Bone marrow smear.
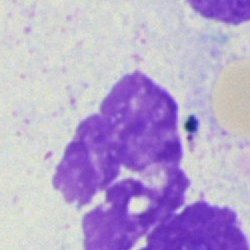Morphology — artifact.